Cropped around one cell. Bone marrow aspirate smear
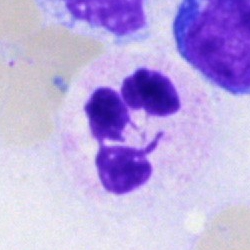

A polymorphonuclear neutrophil.